Bone marrow smear. 250×250: 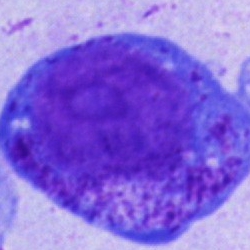A progranulocyte.